Peripheral blood film. Brightfield, 100× oil-immersion objective
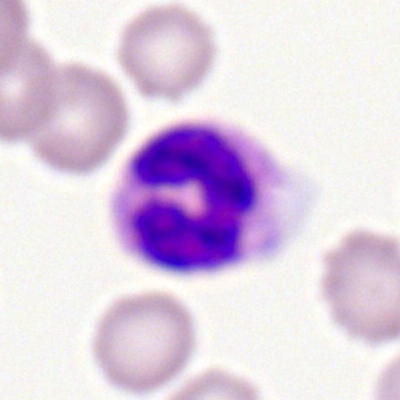

Showing a neutrophil (segmented).